Bone marrow smear: 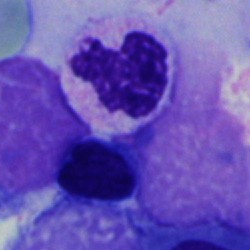Q: What is the morphological classification of this cell?
A: It is a segmented neutrophil.